40× oil immersion · bone marrow aspirate smear · May-Grünwald-Giemsa/Pappenheim stain: 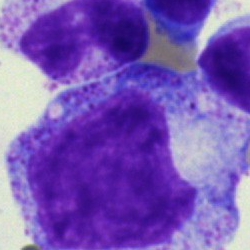

A promyelocyte.